Bone marrow aspirate smear: 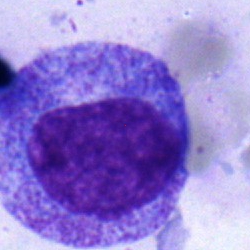

Promyelocyte.